Brightfield microscopy, 40× oil immersion. Bone marrow smear. Field centered on one cell — 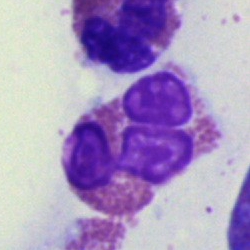 Morphology consistent with an eosinophilic granulocyte.